Bone marrow smear:
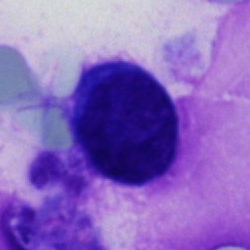

This is an unidentifiable cell.